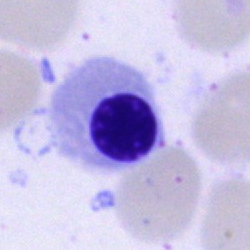 Specimen: bone marrow smear.
Morphological class: nucleated red cell.
Lineage: erythroid.